Bone marrow smear:
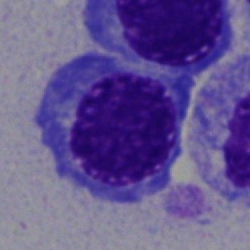 Specimen: bone marrow smear.
Morphological class: nucleated red cell.
Lineage: erythroid.